40× objective, oil immersion · MGG-stained · bone marrow smear: 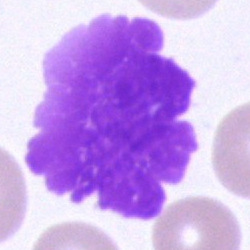
Impression — artefact.